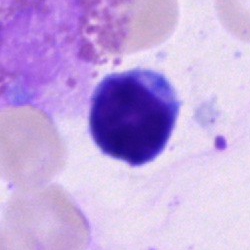
Bone marrow smear showing a lymphocyte.